Bone marrow smear. 250×250. Pappenheim-stained:
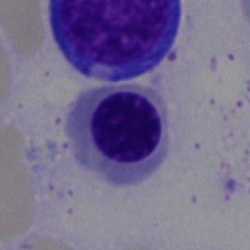

Cell: nucleated red blood cell.